Image size 250×250. Bone marrow aspirate smear: 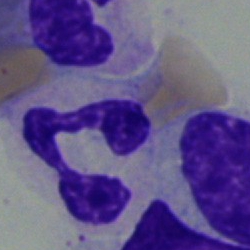
Specimen: bone marrow aspirate smear.
Morphological class: polymorphonuclear neutrophil.
Lineage: myeloid.